May-Grünwald-Giemsa stain; bone marrow aspirate smear.
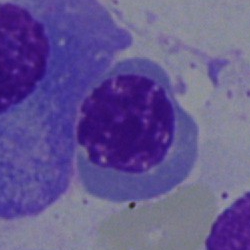Normoblast.